Bone marrow aspirate smear — 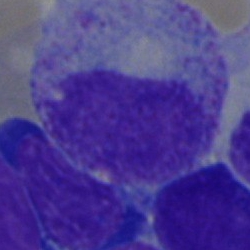The classification is myelocyte.